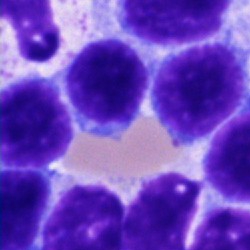

A lymphocyte.